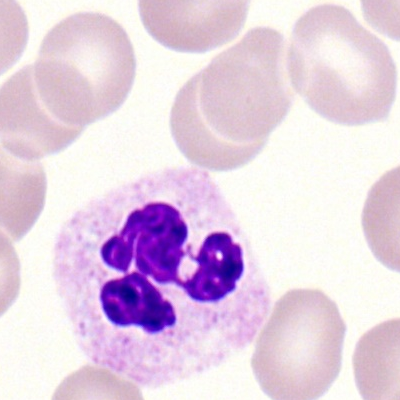 Morphology consistent with a polymorphonuclear neutrophil.